Bone marrow aspirate smear:
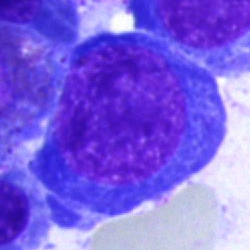Q: Identify the cell.
A: Nucleated red blood cell.